Bone marrow aspirate smear · 250 by 250 pixels.
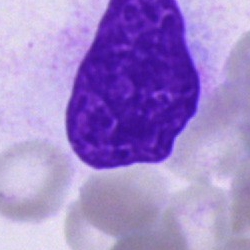

Morphology — unidentifiable cell.